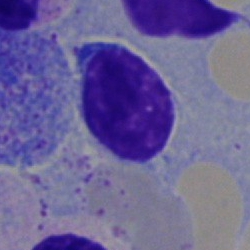
Morphology → lymphocyte.